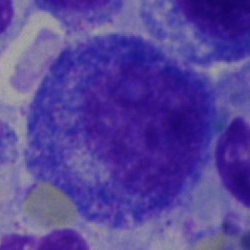

Morphology consistent with a progranulocyte.